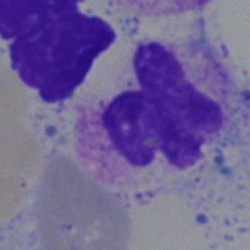Specimen: bone marrow smear.
Cell: neutrophil (segmented).
Lineage: myeloid.